Bone marrow aspirate smear
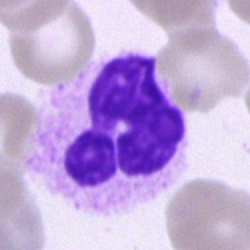
Cell: segmented neutrophil.